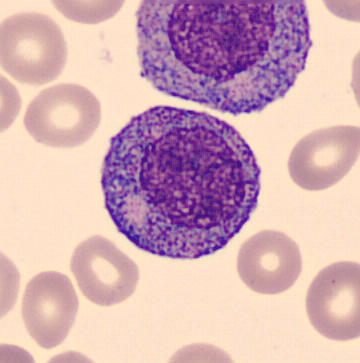

Peripheral blood film. Cell of interest centered in the field.

Q: What is this?
A: It is a progranulocyte.